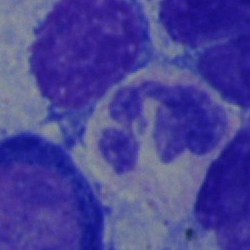Morphology consistent with a segmented neutrophil.